Bone marrow smear — 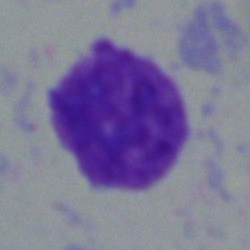
Artifact.